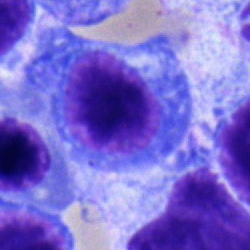 Nucleated red cell.